Bone marrow smear: 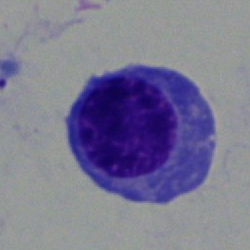Q: Identify the cell.
A: A nucleated red cell.